Bone marrow aspirate smear · 40× objective, oil immersion — 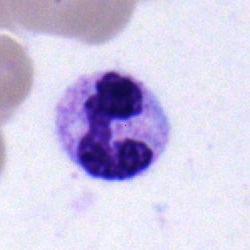
Classification = polymorphonuclear neutrophil.